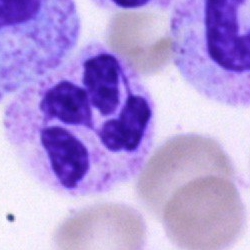Showing a polymorphonuclear neutrophil.